Brightfield microscopy, 40× oil immersion; bone marrow smear — 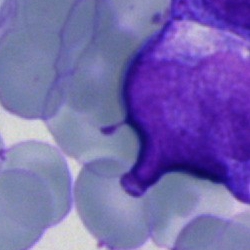

Cell = blast cell.